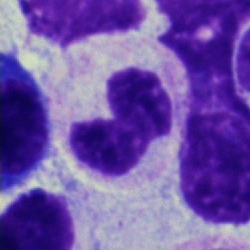
Morphology — band-form neutrophil.